Bone marrow smear — 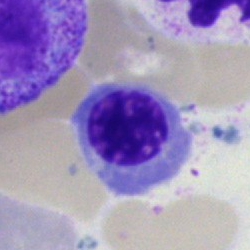 Q: What type of cell is this?
A: This is a normoblast.